Peripheral blood film:
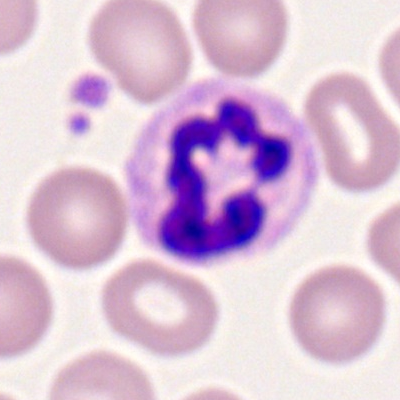The cell is segmented neutrophil.